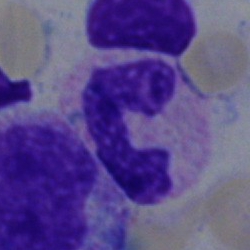
Cell type = neutrophil (band).